MGG-stained; bone marrow smear:
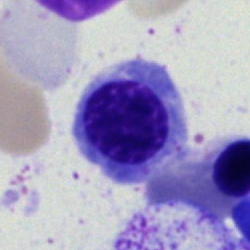
Cell — nucleated red cell.